Bone marrow smear — 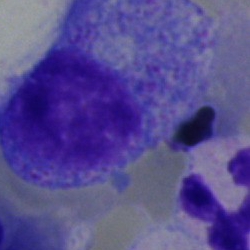Cell = lymphocyte.